250×250 · bone marrow aspirate smear:
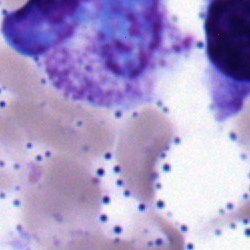Q: What cell is this?
A: Band neutrophil.